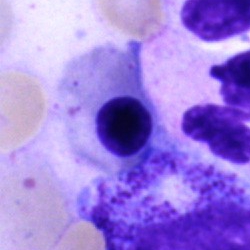

Normoblast.